Field centered on one cell; bone marrow smear; May-Grünwald-Giemsa stain
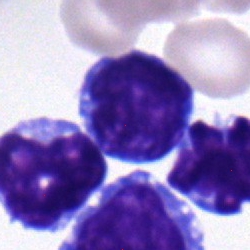Cell at the center identified as a lymphocyte.